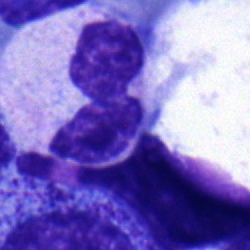 Morphological class = segmented neutrophil.